Bone marrow aspirate smear. MGG-stained
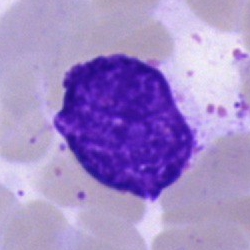

Showing an artefact.